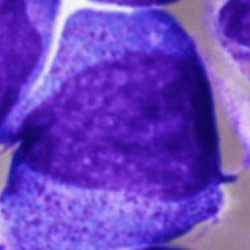Single-cell crop from a bone marrow smear: promyelocyte.